May-Grünwald-Giemsa/Pappenheim stain; bone marrow smear — 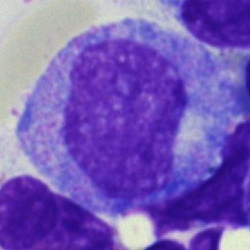 Q: What cell is this?
A: This is a progranulocyte.